Bone marrow smear.
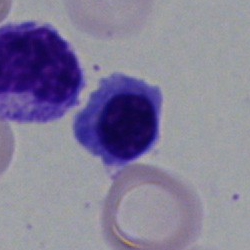
Q: What cell is this?
A: An erythroblast.